Bone marrow smear. 250 by 250 pixels: 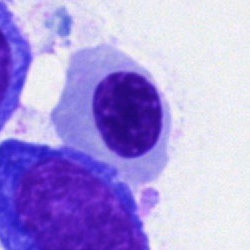

Nucleated red blood cell.